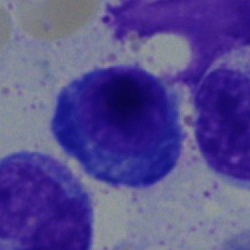Cell at the center identified as a plasmacyte.